Bone marrow aspirate smear; 250×250 px
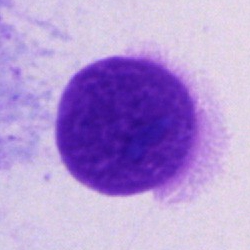 Showing a cell not matching the other categories.